Single-cell crop; bone marrow aspirate smear.
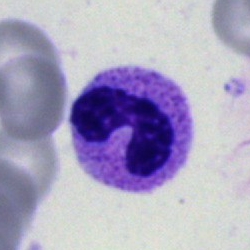 {"cell_type": "polymorphonuclear neutrophil", "lineage": "myeloid"}